Bone marrow smear — 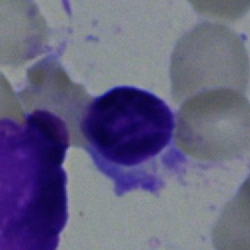 Classification — lymphocyte.